Field centered on one cell. Bone marrow smear — 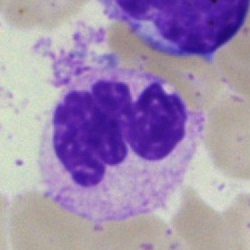
Morphology — neutrophil (segmented).